40× objective, oil immersion; field centered on one cell; bone marrow smear — 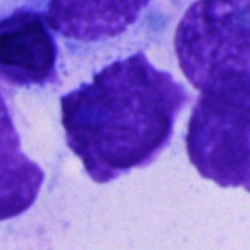Morphology consistent with an unidentifiable cell.